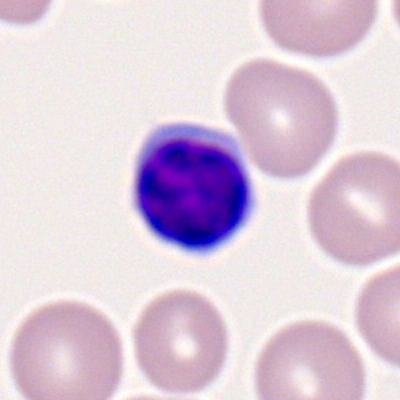
Q: What cell is this?
A: A typical lymphocyte.